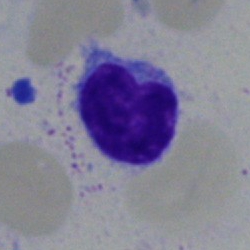 Cell at the center identified as a lymphocyte.